Image size 250×250. Cropped around one cell. Bone marrow aspirate smear
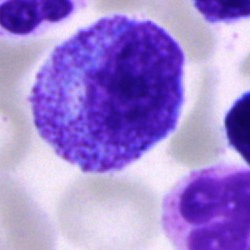 Q: What is shown here?
A: A progranulocyte.